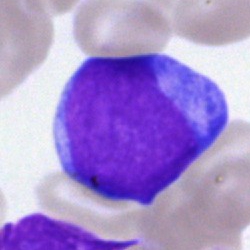This is a blast cell.